Bone marrow aspirate smear: 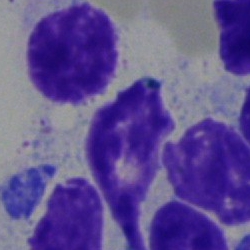 Q: What is shown here?
A: It is an artifact.